Bone marrow smear · 40× oil immersion · 250 by 250 pixels:
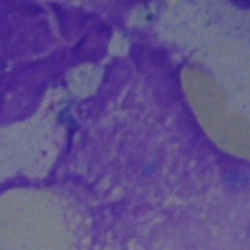
Morphology — artefact.